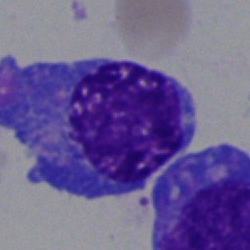
This is a nucleated red cell.